MGG-stained. Single-cell crop. Bone marrow smear — 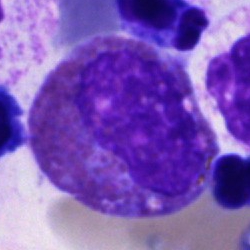
Showing an eosinophilic granulocyte.